Bone marrow aspirate smear · 250×250 px · brightfield, 40× oil-immersion objective
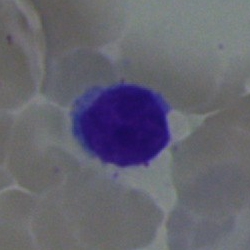 {"cell_type": "lymphocyte"}